Bone marrow smear:
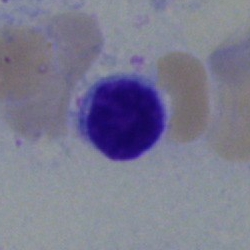

This is a lymphocyte.